Bone marrow smear:
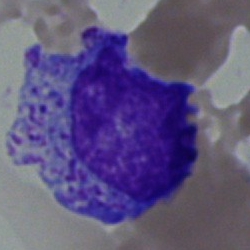This is a myelocyte.